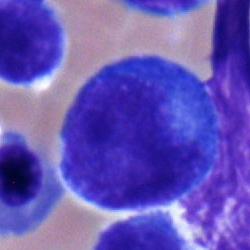 Q: Which cell type is shown here?
A: A promyelocyte.